Peripheral blood film.
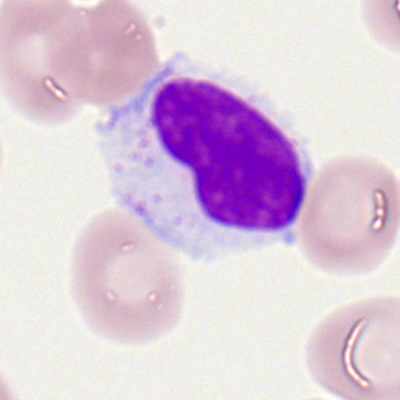 Lymphocyte.